Bone marrow aspirate smear:
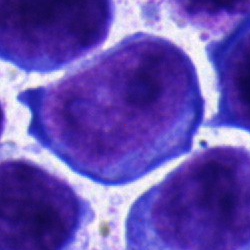
Specimen: bone marrow smear.
Cell type: pronormoblast.
Lineage: erythroid.